Bone marrow aspirate smear:
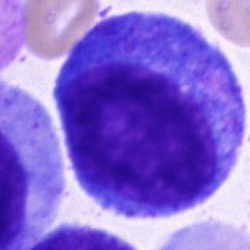Cell: promyelocyte.